Bone marrow smear — 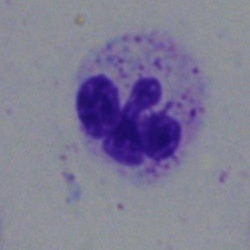

Cell type — neutrophil (segmented).